Bone marrow smear: 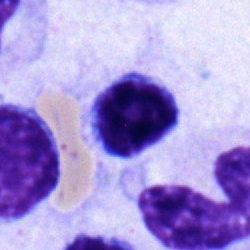Cell at the center identified as a lymphocyte.